Bone marrow smear
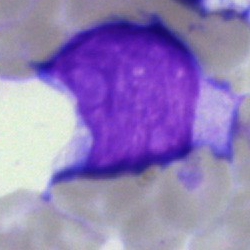 Morphological class — blast.